Bone marrow aspirate smear.
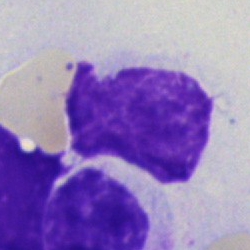
Classification — artifact.